Bone marrow aspirate smear: 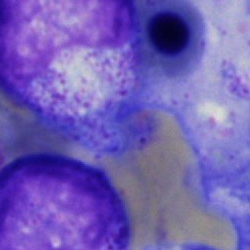 This is a myelocyte.